250×250 px. Bone marrow aspirate smear
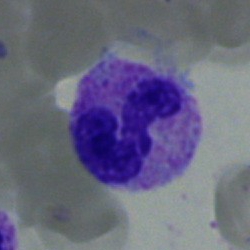 Q: Identify the cell.
A: Band-form neutrophil.